Peripheral blood smear
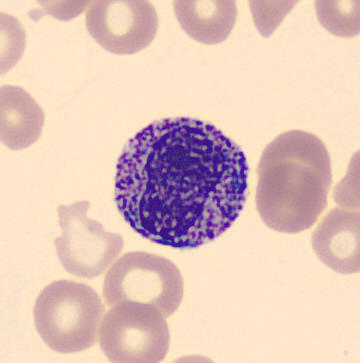Q: What is shown here?
A: Myelocyte.